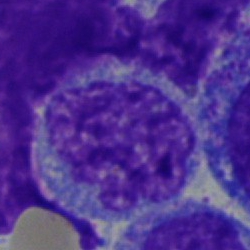 Q: Identify the cell.
A: A monocyte.